Bone marrow smear
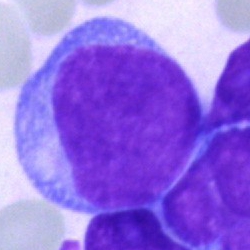Morphology consistent with a blast cell.